Bone marrow aspirate smear · MGG-stained
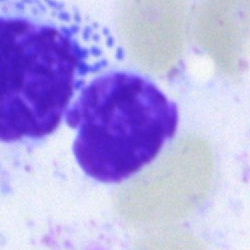
Morphology → artefact.